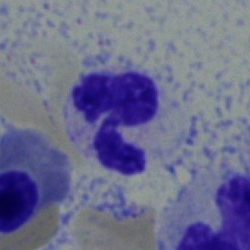Impression → neutrophil (segmented).